MGG-stained; bone marrow aspirate smear: 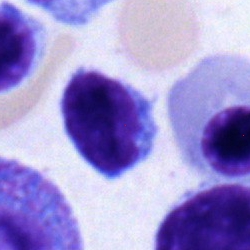 Cell = lymphocyte.